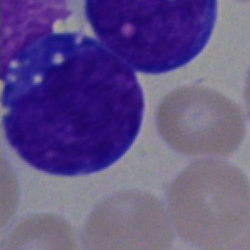
Bone marrow smear showing a blast.